Bone marrow smear. Cell of interest centered in the field
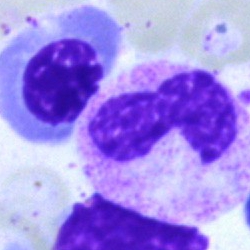 The classification is stab cell.